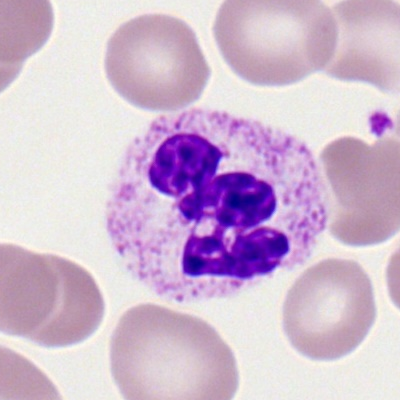

The classification is segmented neutrophil.